Bone marrow aspirate smear:
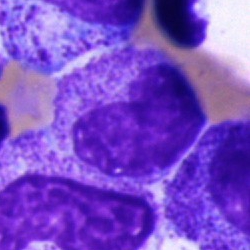Impression → metamyelocyte.